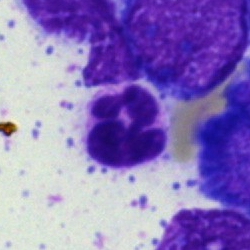 Morphology → segmented neutrophil.